100× oil immersion, 14.14 px/µm · Romanowsky-type stain · peripheral blood smear — 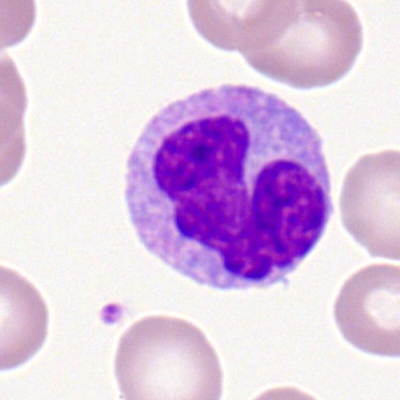

Cell at the center identified as a monocyte.